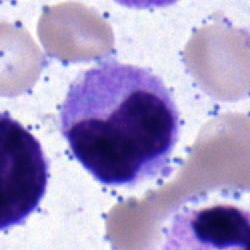This is a metamyelocyte.